Bone marrow smear.
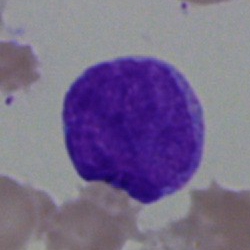 Q: Identify the cell.
A: A blast cell.